Bone marrow smear; Pappenheim-stained
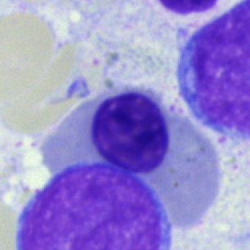
This is an erythroblast.